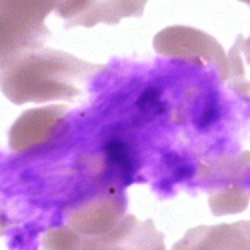

Classification = artefact.